Cropped around one cell. Bone marrow aspirate smear.
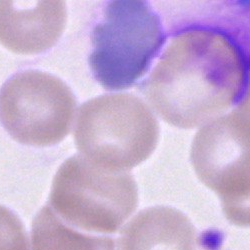
The morphological class is artifact.